Bone marrow aspirate smear. 250×250 px:
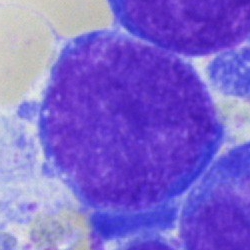 Specimen: bone marrow aspirate smear.
Cell: pronormoblast.
Lineage: erythroid.